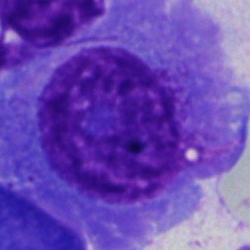 Q: What is shown here?
A: Artifact.